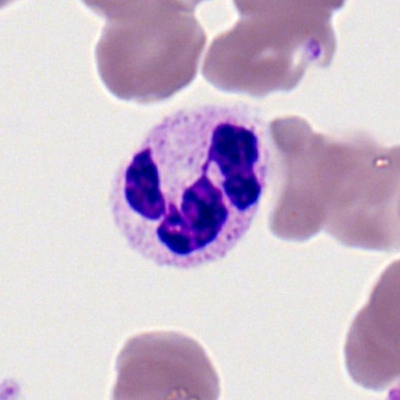
Peripheral blood film, cell at the center — neutrophil (segmented).